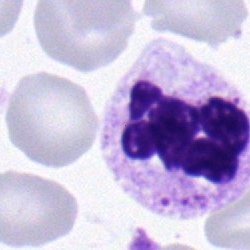

A segmented neutrophil.